Bone marrow smear: 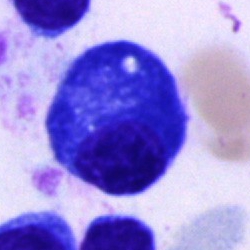Q: What is shown here?
A: This is a plasmacyte.